Bone marrow smear: 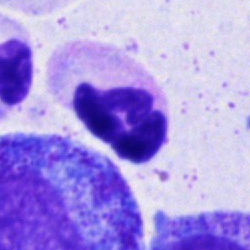 Q: Which cell type is shown here?
A: This is a segmented neutrophil.